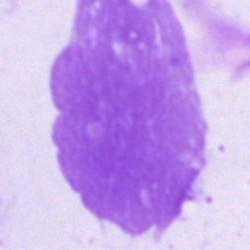Specimen: bone marrow aspirate smear.
Cell: artefact.